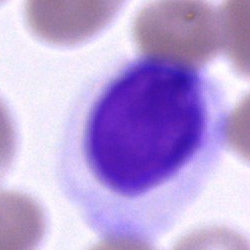

Single-cell crop from a bone marrow smear: unidentifiable cell.